Bone marrow smear
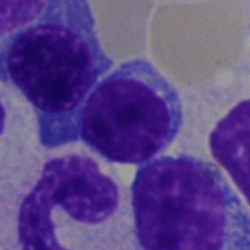
A lymphocyte.